40× oil immersion · bone marrow aspirate smear.
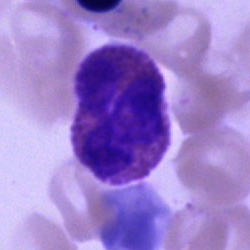This is an eosinophilic granulocyte.